May-Grünwald-Giemsa/Pappenheim stain; 40× oil immersion; bone marrow aspirate smear: 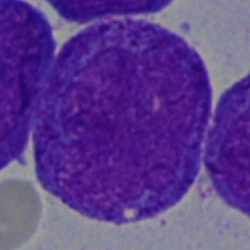
Morphological class: promyelocyte.